Bone marrow aspirate smear.
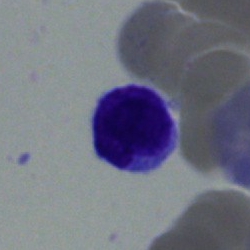This is a lymphocyte.